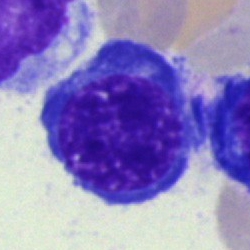
Morphology — normoblast.